Bone marrow aspirate smear · May-Grünwald-Giemsa stain — 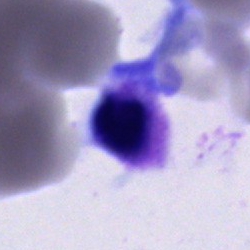
Classification: unidentifiable cell.